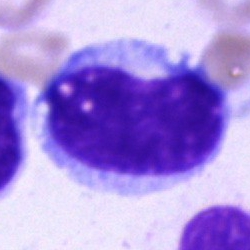 Specimen: bone marrow smear.
Cell type: monocyte.
Lineage: myeloid.